40× objective, oil immersion; bone marrow smear; single-cell crop — 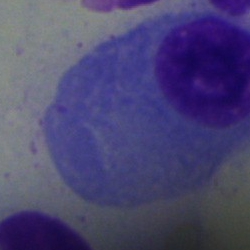
Showing a plasmacyte.